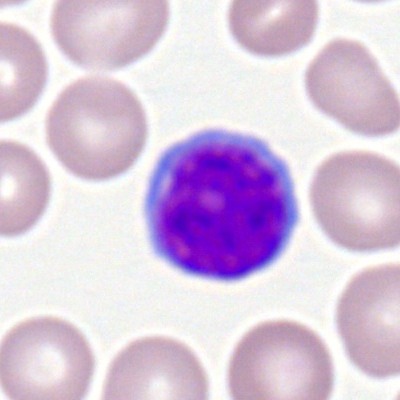
{"cell_type": "lymphocyte", "lineage": "lymphoid"}